Bone marrow smear — 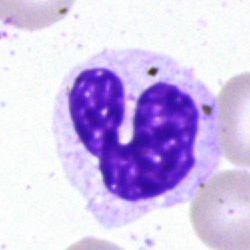Polymorphonuclear neutrophil.